Bone marrow aspirate smear — 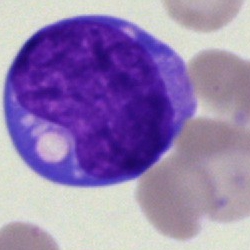
Specimen: bone marrow aspirate smear.
Morphological class: blast cell.